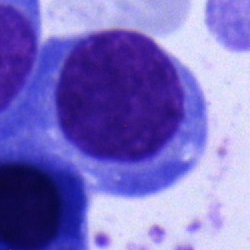Impression → plasmacyte.